Bone marrow smear: 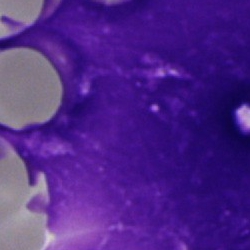
Cell at the center identified as an artifact.